Bone marrow smear.
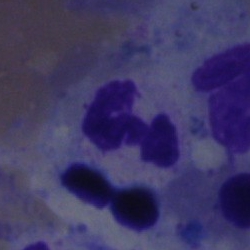{"cell_type": "segmented neutrophil"}